Pappenheim-stained. Brightfield, 40× oil-immersion objective. Bone marrow aspirate smear — 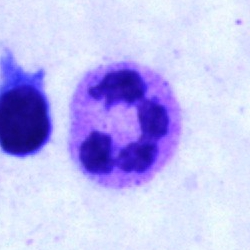
Showing a polymorphonuclear neutrophil.